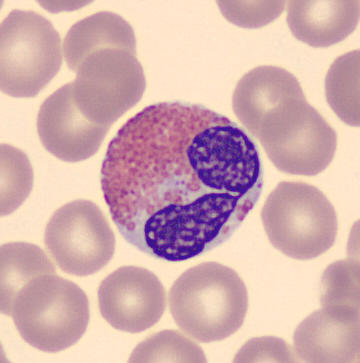 Image: Automated cell imaging (CellaVision DM96); peripheral blood smear. Cell at the center identified as an eosinophil.